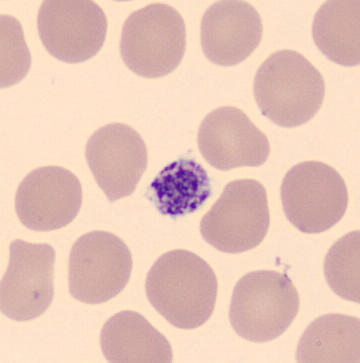

Specimen: peripheral blood film.
Cell type: platelet.